Bone marrow smear — 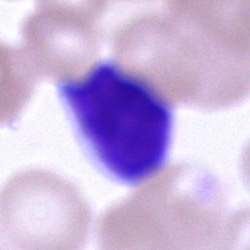A lymphocyte.